Bone marrow aspirate smear:
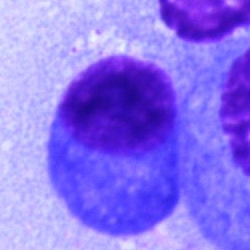
Cell type — plasma cell.